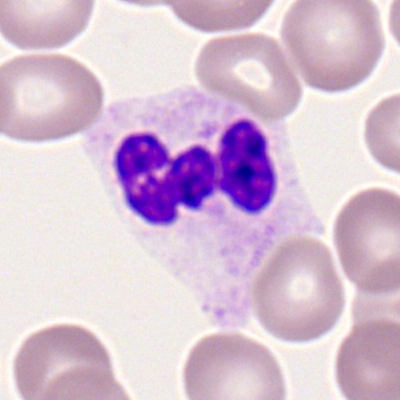
Cell at the center identified as a segmented neutrophil.